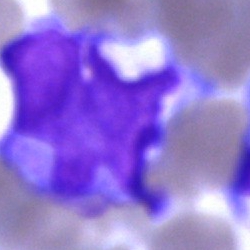Bone marrow aspirate smear, cell at the center — monocyte.